Bone marrow smear:
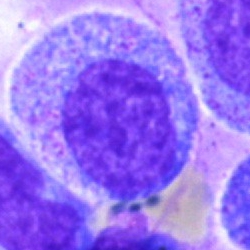
Q: What cell is this?
A: A promyelocyte.